Bone marrow aspirate smear: 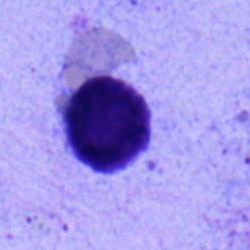Cell = lymphocyte.